Peripheral blood smear.
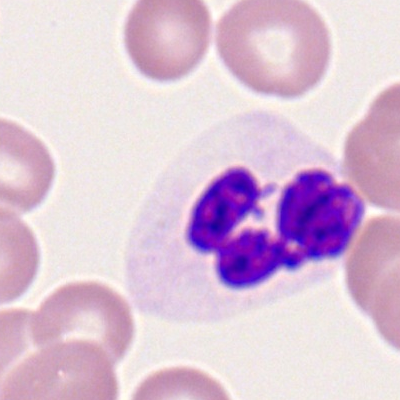 The classification is polymorphonuclear neutrophil.